40× objective, oil immersion. Bone marrow aspirate smear
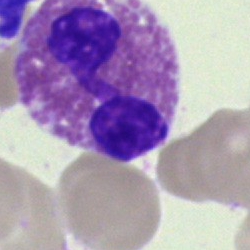

This is an eosinophilic granulocyte.